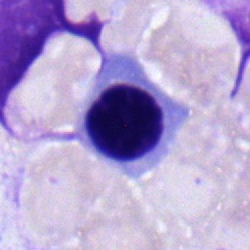
This is a nucleated red cell.